Bone marrow smear:
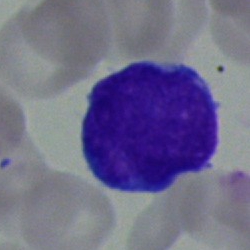This is a blast.